Peripheral blood film — 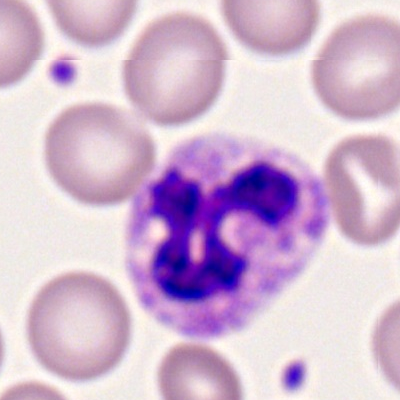

Cell at the center identified as a segmented neutrophil.